Field centered on one cell · bone marrow smear
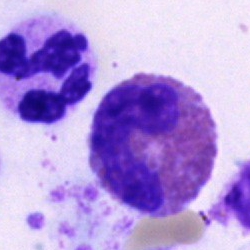An eosinophilic granulocyte.